Bone marrow smear — 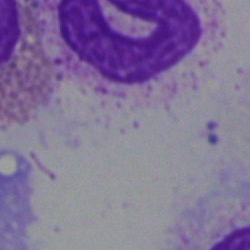Showing an artifact.